Bone marrow smear
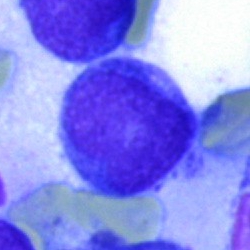Cell: blast.